250×250. Bone marrow smear. Pappenheim-stained — 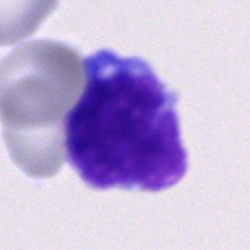Specimen: bone marrow aspirate smear.
Morphological class: blast.